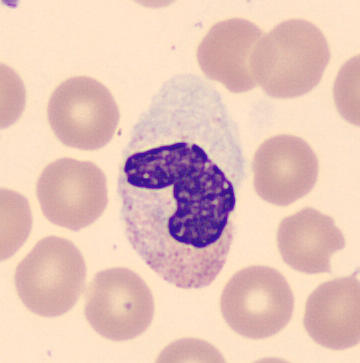
Identified as a band-form neutrophil.
Acquisition: Peripheral blood film.